Bone marrow smear; Pappenheim-stained — 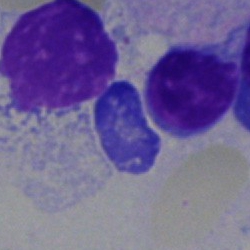
Cell type: lymphocyte.